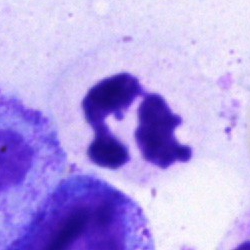
Specimen: bone marrow aspirate smear.
Morphological class: polymorphonuclear neutrophil.
Lineage: myeloid.